May-Grünwald-Giemsa stain. Bone marrow aspirate smear: 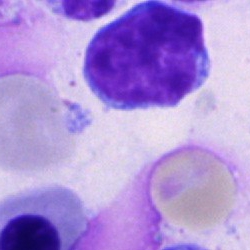 Cell type: lymphocyte.